Bone marrow smear; MGG-stained.
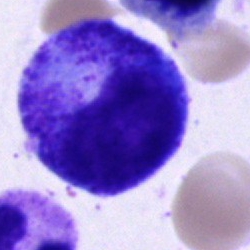 Cell at the center identified as a progranulocyte.